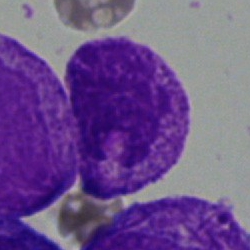

Basophilic granulocyte.